May-Grünwald-Giemsa stain · bone marrow smear
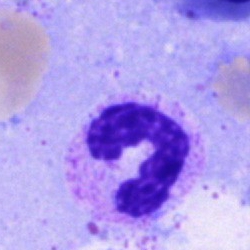
Morphology → segmented neutrophil.